Bone marrow aspirate smear.
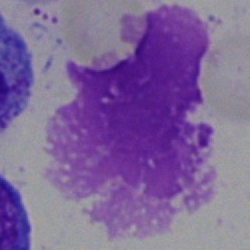 The cell shown is an artefact.